Bone marrow smear · cell of interest centered in the field — 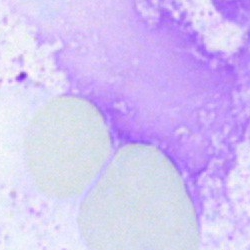Classification: artefact.